Bone marrow aspirate smear
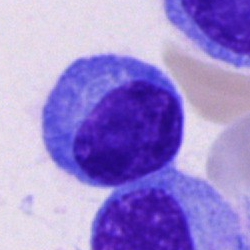

The classification is plasmacyte.